250×250. Bone marrow smear: 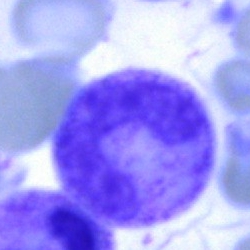

Morphological class: band-form neutrophil.